40× oil immersion · bone marrow smear
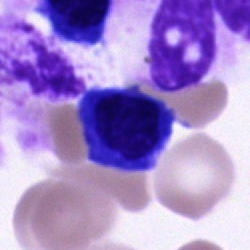
This is an unidentifiable cell.